Brightfield microscopy, 40× oil immersion. Cropped around one cell. Bone marrow smear.
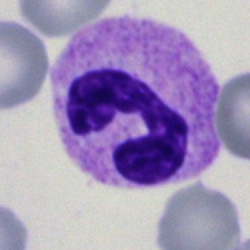 Morphology — polymorphonuclear neutrophil.